Cropped around one cell. Bone marrow smear: 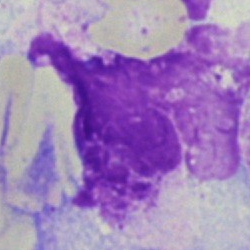

Cell: artifact.